Bone marrow smear — 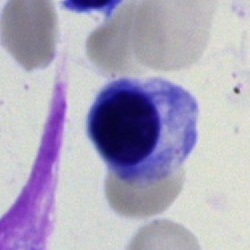
Cell — nucleated red blood cell.